Peripheral blood film: 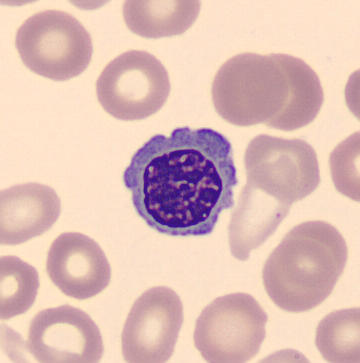 Showing a normoblast.